Bone marrow aspirate smear
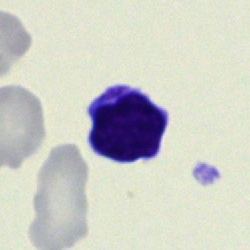
The morphological class is lymphocyte.